Bone marrow aspirate smear; 40× oil immersion
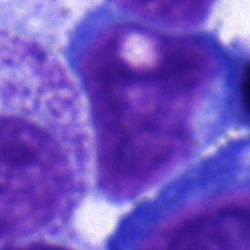 Q: What type of cell is this?
A: This is a blast.